Bone marrow smear.
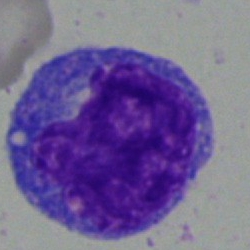Morphology — promyelocyte.